Peripheral blood film · single-cell crop · 100× objective, oil immersion:
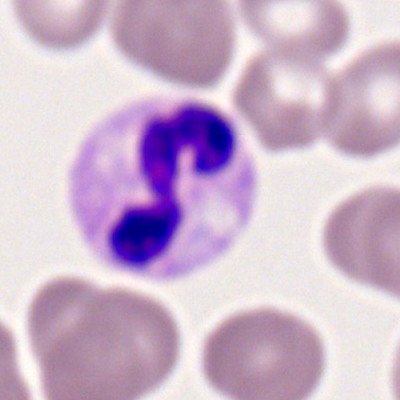

Morphology consistent with a polymorphonuclear neutrophil.